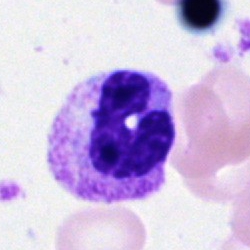Morphological class: polymorphonuclear neutrophil.